Bone marrow smear. Brightfield microscopy, 40× oil immersion. Pappenheim-stained
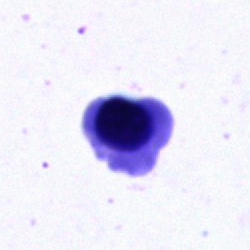

Q: Which cell type is shown here?
A: This is a nucleated red cell.